Bone marrow smear · May-Grünwald-Giemsa stain — 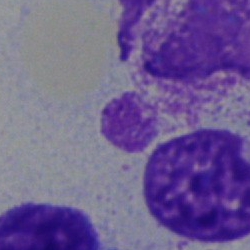

Impression — artefact.